Bone marrow aspirate smear: 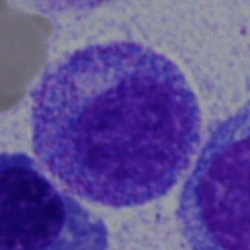Cell — promyelocyte.